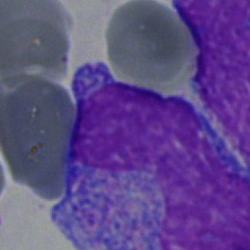 Cell type = monocyte.